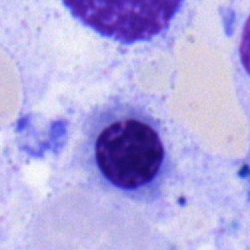Cell type = nucleated red blood cell.